Peripheral blood film — 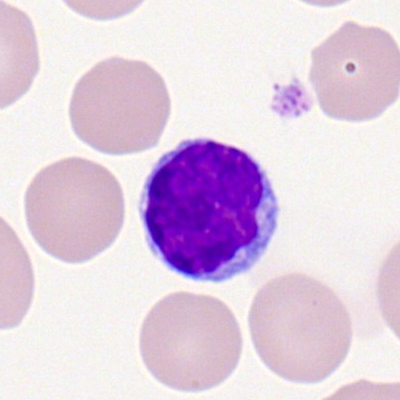 The cell shown is a typical lymphocyte.